Bone marrow aspirate smear:
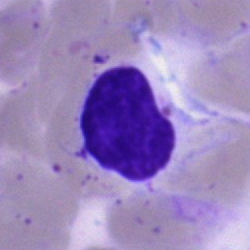

Morphology consistent with an artefact.